250 by 250 pixels; bone marrow smear
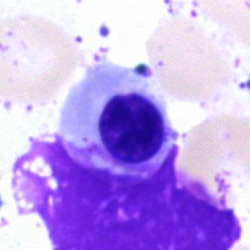

Morphology → nucleated red cell.